Bone marrow aspirate smear.
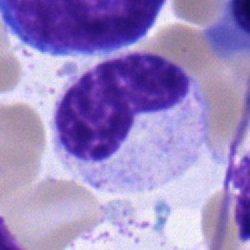

Cell at the center identified as a metamyelocyte.